MGG-stained; bone marrow smear:
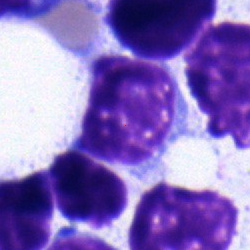
Q: What is shown here?
A: It is a lymphocyte.